Brightfield microscopy, 40× oil immersion. Bone marrow smear. May-Grünwald-Giemsa stain: 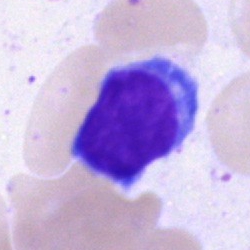Cell type — lymphocyte.